Field centered on one cell; bone marrow smear; 250×250 px
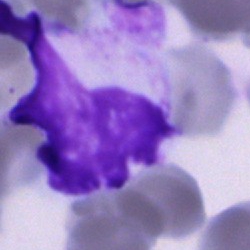
This is an unidentifiable cell.